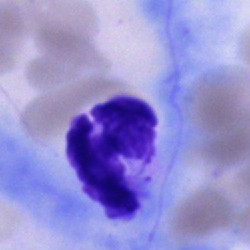
Morphology — artifact.